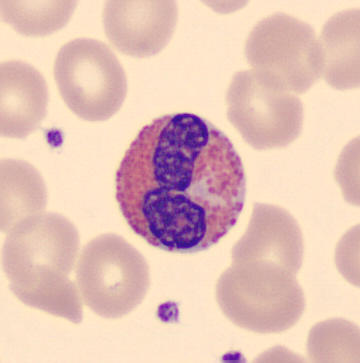Showing an eosinophilic granulocyte. Single-cell crop. Peripheral blood film.